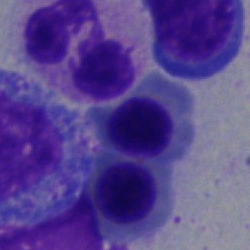 Morphology — normoblast.